Single-cell crop · bone marrow smear.
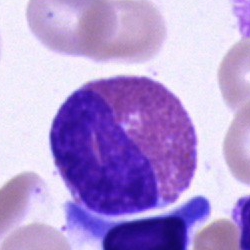Cell at the center identified as an eosinophil.